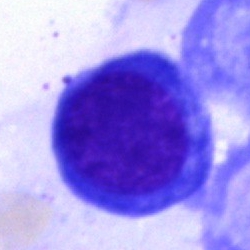 Q: What is the morphological classification of this cell?
A: A nucleated red blood cell.